Single-cell crop · peripheral blood smear
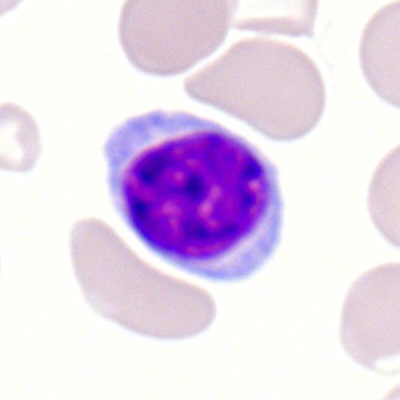

Impression → typical lymphocyte.